Bone marrow smear; single-cell crop: 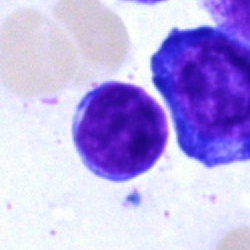 Morphological class: lymphocyte.